Pappenheim-stained. Bone marrow aspirate smear. Cropped around one cell
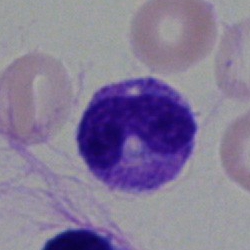 Morphology → polymorphonuclear neutrophil.